Pappenheim-stained. Bone marrow smear:
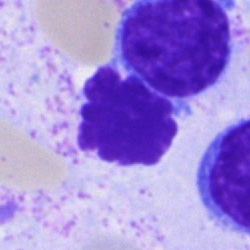The cell shown is a lymphocyte.